Bone marrow aspirate smear · 40× objective, oil immersion · single-cell crop.
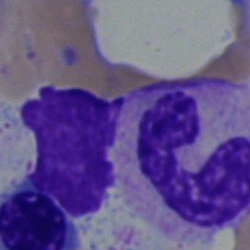 This is a neutrophil (band).